Bone marrow aspirate smear.
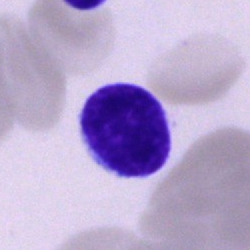 Cell at the center identified as a lymphocyte.